Bone marrow smear: 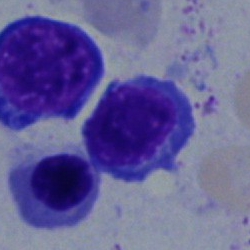

A nucleated red cell.